Single-cell crop · bone marrow smear · 250×250.
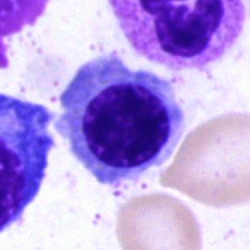 Morphology consistent with a nucleated red cell.